Bone marrow smear.
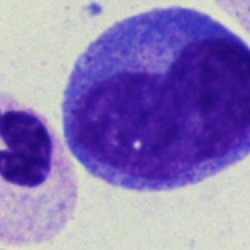
Morphology — promyelocyte.